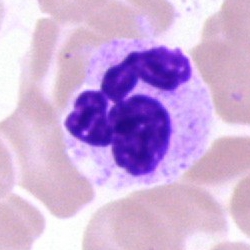

Morphological class — polymorphonuclear neutrophil.